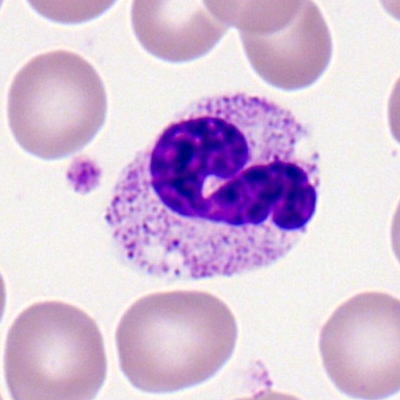
Specimen: peripheral blood smear.
Classification: polymorphonuclear neutrophil.
Lineage: myeloid.